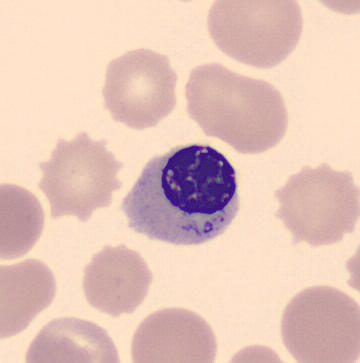 Identified as a nucleated red blood cell.

Cropped around one cell; peripheral blood smear; automated cell imaging (CellaVision DM96).